Bone marrow smear — 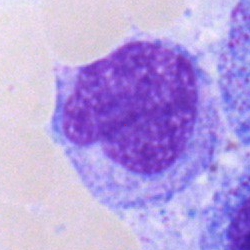 Impression — metamyelocyte.